Brightfield, 40× oil-immersion objective. Bone marrow smear
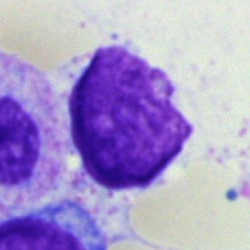Q: What is shown here?
A: An artefact.